Peripheral blood smear
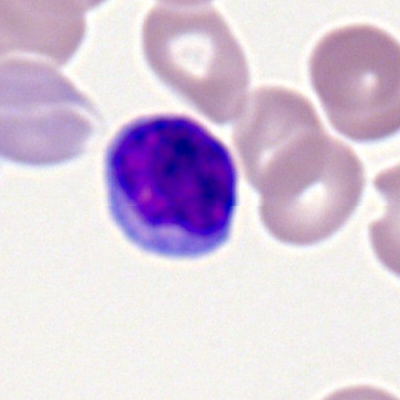
Cell type = typical lymphocyte.